Bone marrow aspirate smear.
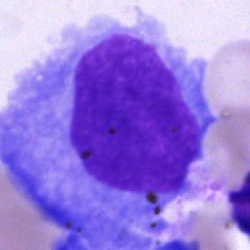
Q: What is the morphological classification of this cell?
A: This is a blast cell.